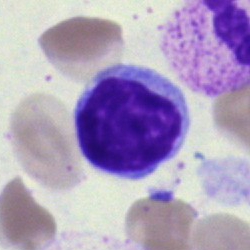
A lymphocyte on a bone marrow smear.